Bone marrow smear · 40× objective, oil immersion · single-cell crop — 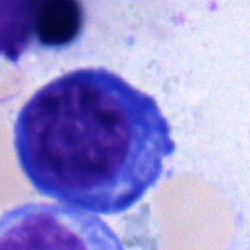

Cell type = erythroblast.